Bone marrow aspirate smear; cell of interest centered in the field — 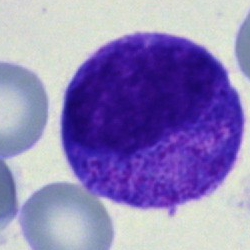
Q: What type of cell is this?
A: Promyelocyte.